Bone marrow smear: 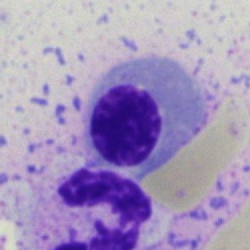

Q: What is the morphological classification of this cell?
A: It is an erythroblast.